Bone marrow smear
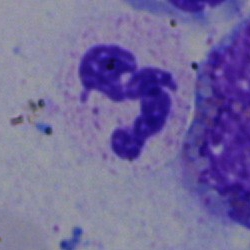
The cell is polymorphonuclear neutrophil.